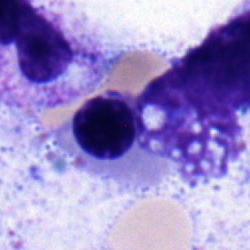 Q: What cell is this?
A: Normoblast.